Bone marrow smear — 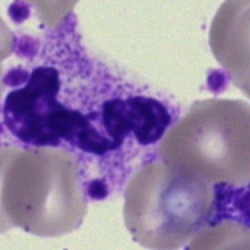
Q: Identify the cell.
A: Neutrophil (segmented).